Peripheral blood smear: 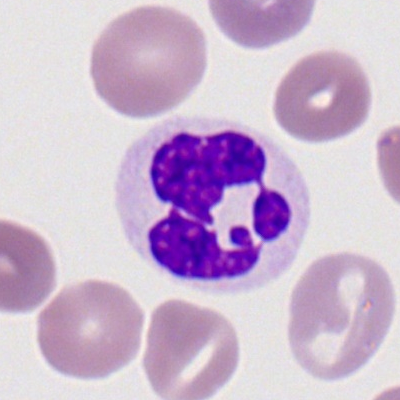

Impression → neutrophil (segmented).